Bone marrow smear · 40× objective, oil immersion · May-Grünwald-Giemsa/Pappenheim stain.
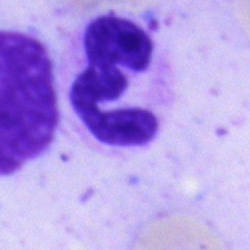 Specimen: bone marrow aspirate smear.
Cell type: neutrophil (segmented).
Lineage: myeloid.